Bone marrow smear
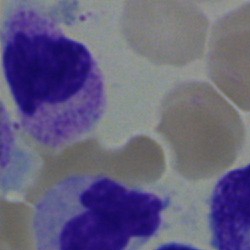

Q: What is shown here?
A: It is a neutrophil (segmented).